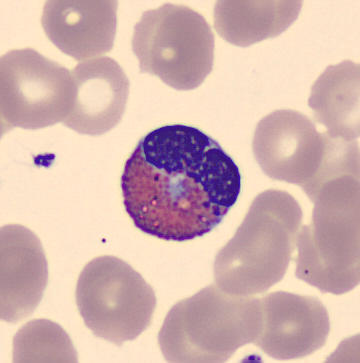 Peripheral blood film; May-Grünwald-Giemsa-stained.

{"cell_type": "eosinophil", "lineage": "myeloid"}